250×250 px · bone marrow smear
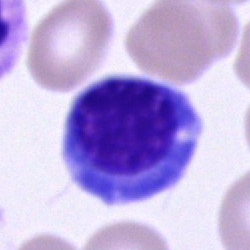

Morphology → normoblast.